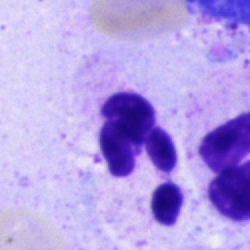 Bone marrow aspirate smear, cell at the center — neutrophil (segmented).